Brightfield microscopy, 40× oil immersion. Bone marrow smear
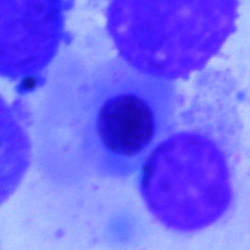 Cell type = nucleated red cell.